Bone marrow smear · brightfield microscopy, 40× oil immersion:
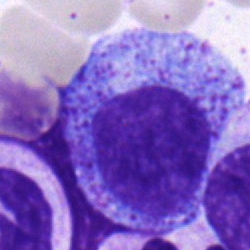The cell is myelocyte.